Bone marrow smear · 250 by 250 pixels:
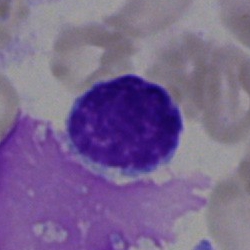Impression → lymphocyte.